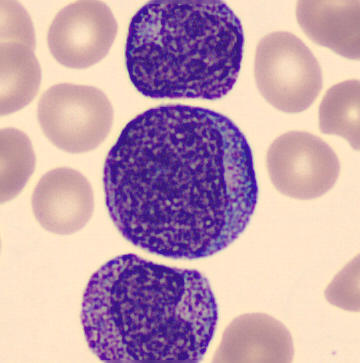Impression — progranulocyte.

Preparation: Peripheral blood smear.